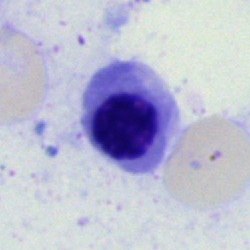

Morphology — nucleated red blood cell.